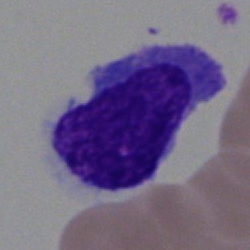{"cell_type": "blast cell"}